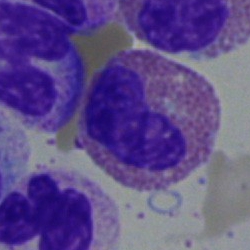Q: Which cell type is shown here?
A: This is an eosinophil.